Bone marrow aspirate smear:
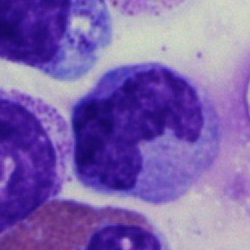Cell: monocyte.